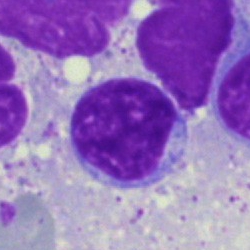A lymphocyte on a bone marrow smear.